Bone marrow aspirate smear:
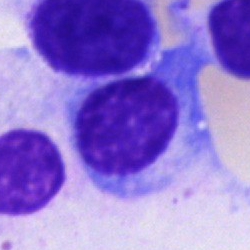 Q: What cell is this?
A: It is a plasma cell.